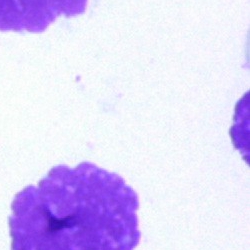
Impression — artefact.